Bone marrow smear.
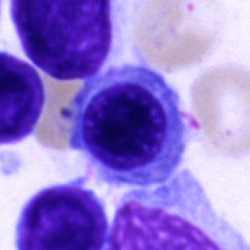Morphology consistent with a normoblast.